Brightfield microscopy, 40× oil immersion · MGG-stained · bone marrow smear
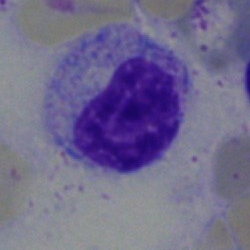
Impression → myelocyte.